Peripheral blood film:
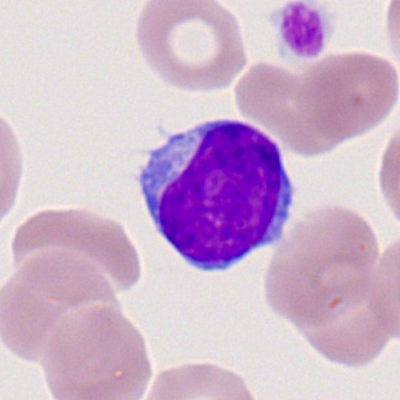
The cell shown is a typical lymphocyte.